May-Grünwald-Giemsa/Pappenheim stain · bone marrow smear — 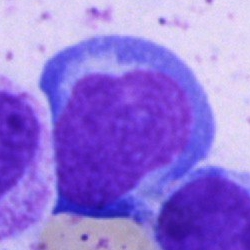 The morphological class is blast.